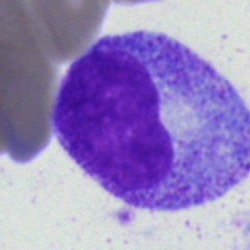
Q: What cell is this?
A: A myelocyte.